Bone marrow aspirate smear.
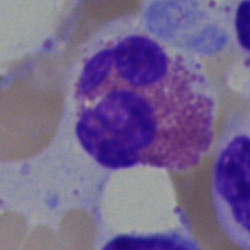 Q: What is shown here?
A: Eosinophilic granulocyte.